Bone marrow aspirate smear
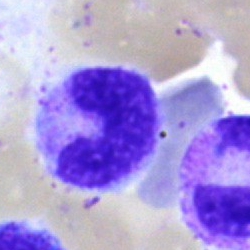
Cell type = stab cell.